40× oil immersion. Bone marrow smear. Cropped around one cell — 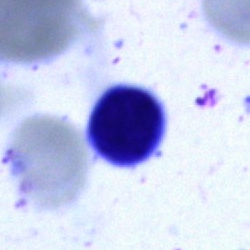
Specimen: bone marrow aspirate smear.
Classification: artifact.